Brightfield microscopy, 40× oil immersion. Bone marrow smear — 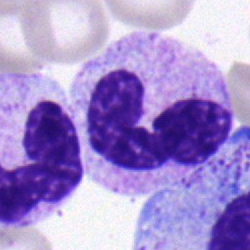Morphological class — neutrophil (segmented).